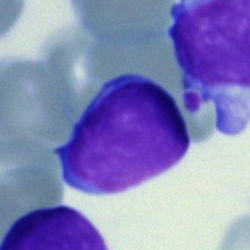 The classification is lymphocyte.